Brightfield, 40× oil-immersion objective · May-Grünwald-Giemsa/Pappenheim stain · bone marrow aspirate smear: 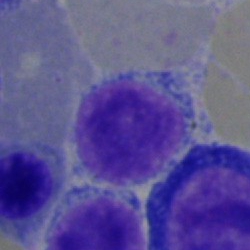Showing a lymphocyte.